Bone marrow aspirate smear — 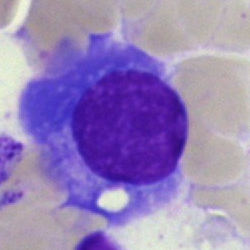
Classification = plasma cell.